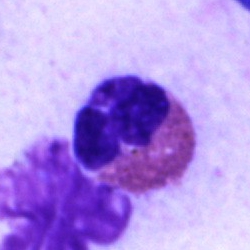The morphological class is eosinophil.